Pappenheim-stained · bone marrow aspirate smear.
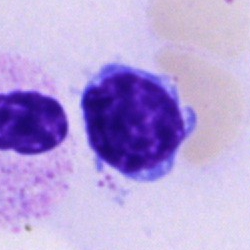Morphology consistent with a lymphocyte.